Bone marrow aspirate smear
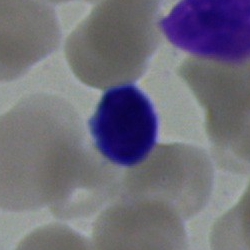

Cell type: lymphocyte.